Bone marrow smear.
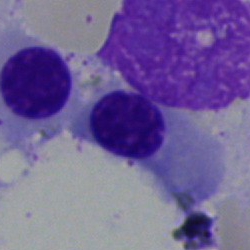
Specimen: bone marrow aspirate smear.
Cell type: nucleated red blood cell.
Lineage: erythroid.